Romanowsky stain · peripheral blood film — 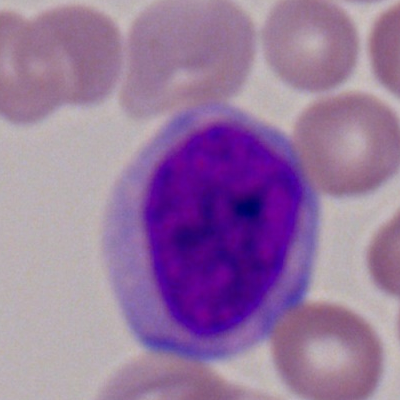

Morphological class: myeloblast.